Bone marrow aspirate smear
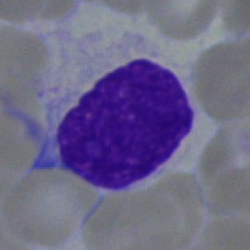 Morphological class = lymphocyte.